Pappenheim-stained · 40× objective, oil immersion · bone marrow smear
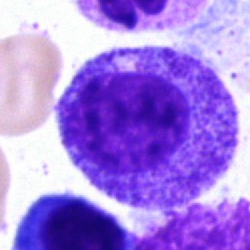
Cell at the center identified as a promyelocyte.